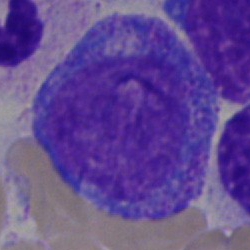 Morphology — promyelocyte.